Bone marrow aspirate smear · May-Grünwald-Giemsa/Pappenheim stain
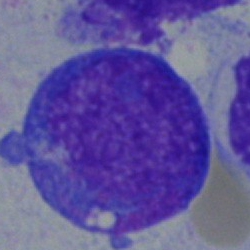

Q: What is shown here?
A: Blast.